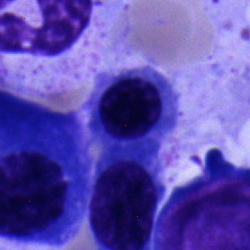
Cell = nucleated red cell.